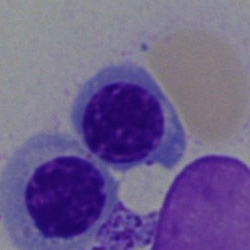Classification = erythroblast.